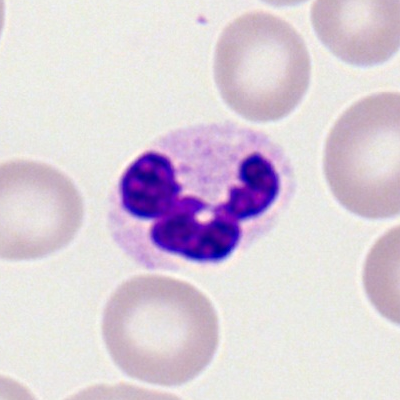Polymorphonuclear neutrophil.